Peripheral blood film.
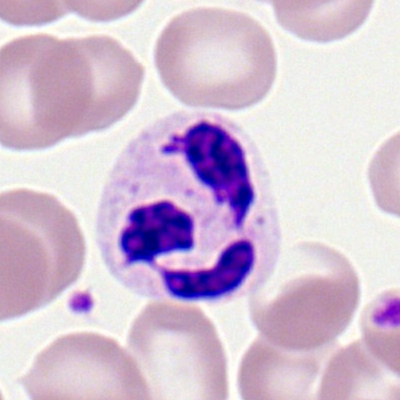
Specimen: peripheral blood film.
Classification: neutrophil (segmented).